Bone marrow smear; brightfield microscopy, 40× oil immersion:
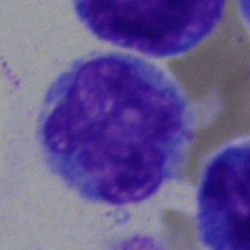
Morphology — blast.